Bone marrow aspirate smear.
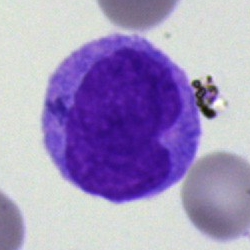
Cell at the center identified as a blast.